Bone marrow aspirate smear
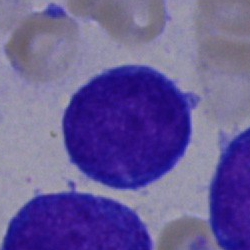 Q: What is shown here?
A: Blast cell.